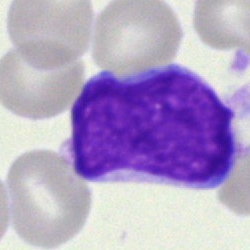{"cell_type": "blast"}